Bone marrow aspirate smear; 250×250.
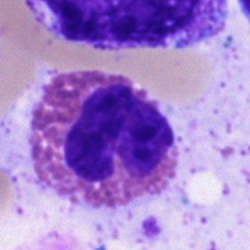Morphological class — eosinophilic granulocyte.